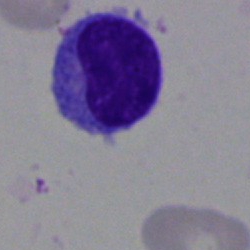
Impression → lymphocyte.